Bone marrow smear. Pappenheim-stained
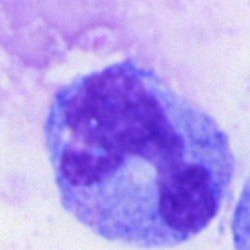

Cell: monocyte.